Bone marrow smear: 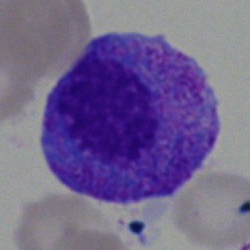

Cell type = progranulocyte.